Peripheral blood film:
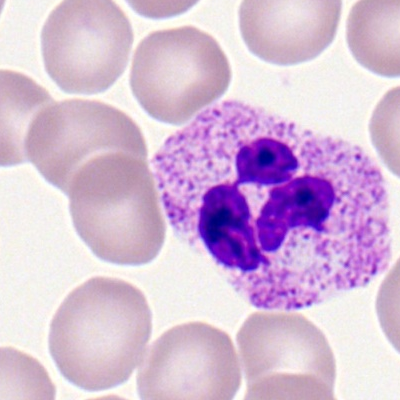

A polymorphonuclear neutrophil.